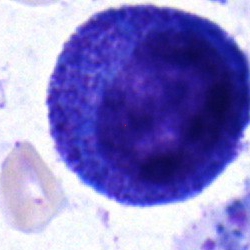

Q: What is the morphological classification of this cell?
A: A progranulocyte.